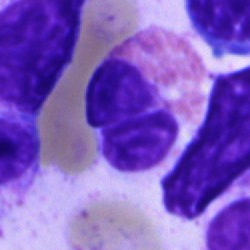
Single-cell crop from a bone marrow smear: eosinophil.